Bone marrow aspirate smear — 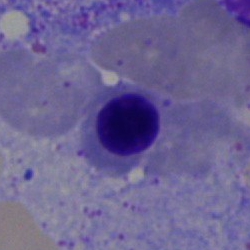

Q: Identify the cell.
A: This is a nucleated red blood cell.